Peripheral blood film; 100× oil immersion: 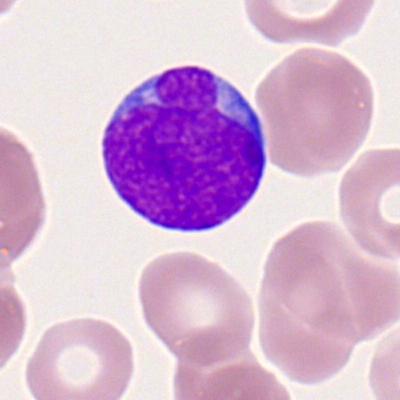

Specimen: peripheral blood film.
Classification: myeloid blast.